Bone marrow smear.
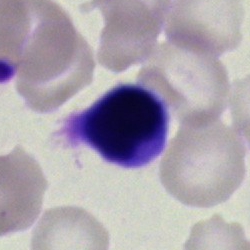
Lymphocyte.